May-Grünwald-Giemsa/Pappenheim stain; bone marrow aspirate smear — 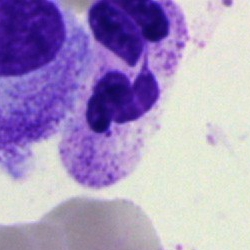
A segmented neutrophil.